Bone marrow smear. Single-cell crop: 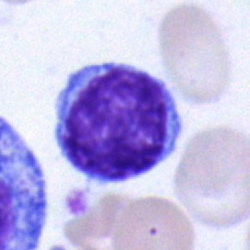Impression — lymphocyte.